Bone marrow aspirate smear. May-Grünwald-Giemsa/Pappenheim stain. Field centered on one cell: 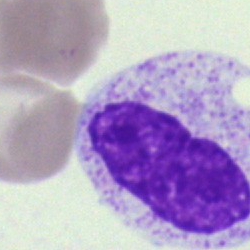
Specimen: bone marrow smear.
Cell: metamyelocyte.
Lineage: myeloid.